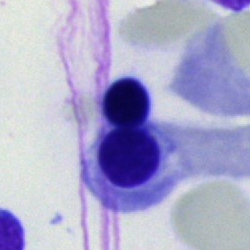

Q: Identify the cell.
A: A nucleated red cell.